Bone marrow aspirate smear: 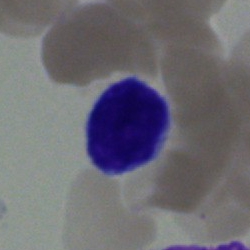Specimen: bone marrow aspirate smear.
Cell: lymphocyte.
Lineage: lymphoid.